Bone marrow aspirate smear.
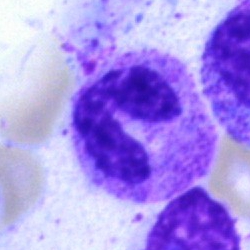
Showing a polymorphonuclear neutrophil.